Cell of interest centered in the field · bone marrow aspirate smear: 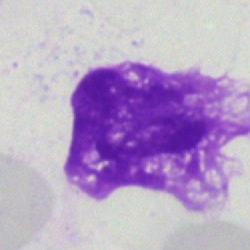 Showing an artefact.